Bone marrow aspirate smear.
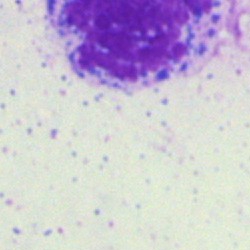 An artefact.